40× objective, oil immersion. Bone marrow smear. 250 by 250 pixels.
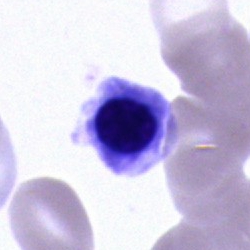 This is an erythroblast.